Pappenheim-stained · bone marrow smear · field centered on one cell: 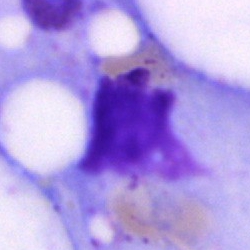

Morphological class = artefact.